Bone marrow aspirate smear
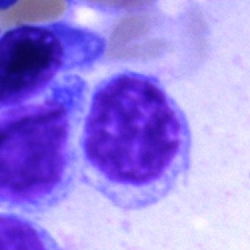

Cell type: lymphocyte.